Bone marrow aspirate smear
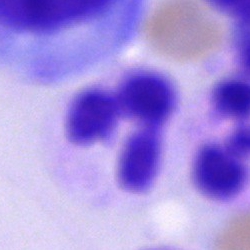
Specimen: bone marrow smear.
Cell type: neutrophil (segmented).
Lineage: myeloid.